Bone marrow smear · May-Grünwald-Giemsa/Pappenheim stain · field centered on one cell — 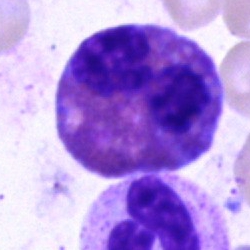
Eosinophilic granulocyte.